MGG-stained; bone marrow smear — 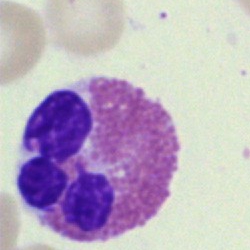

Q: What is shown here?
A: It is an eosinophil.